Brightfield, 100× oil-immersion objective · 400 by 400 pixels · peripheral blood film — 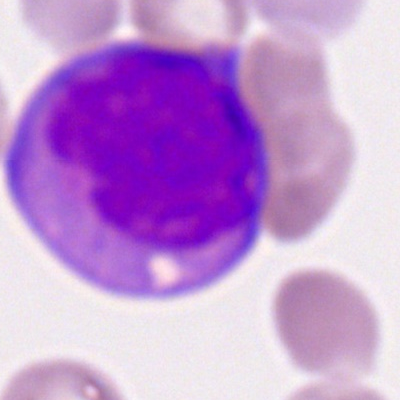Q: What cell is this?
A: It is a myeloblast.